Bone marrow aspirate smear; field centered on one cell: 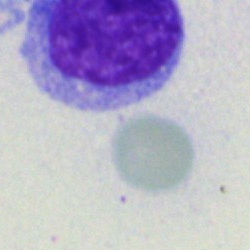
Morphology — blast cell.